Single-cell crop. Bone marrow smear. May-Grünwald-Giemsa/Pappenheim stain:
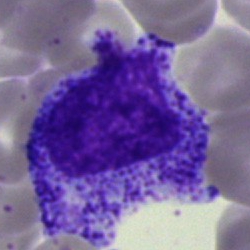 Cell type: myelocyte.